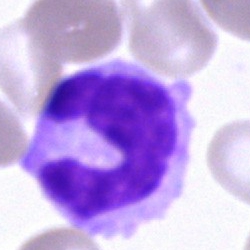
Specimen: bone marrow aspirate smear.
Cell type: monocyte.
Lineage: myeloid.